Bone marrow aspirate smear · 40× oil immersion.
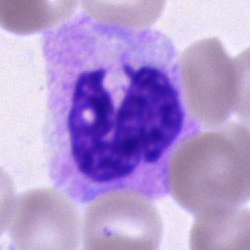

Neutrophil (segmented).